Image size 400×400. Peripheral blood smear. 100× objective, oil immersion: 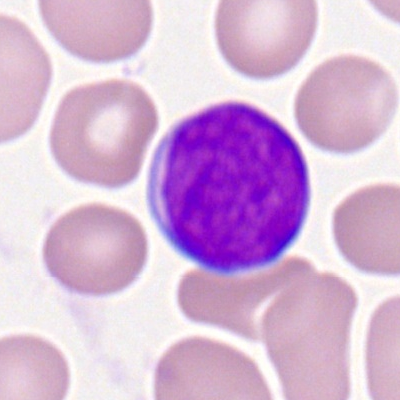

Specimen: peripheral blood smear.
Cell: myeloblast.